M8 digital microscope (Precipoint), 100× oil immersion · peripheral blood film: 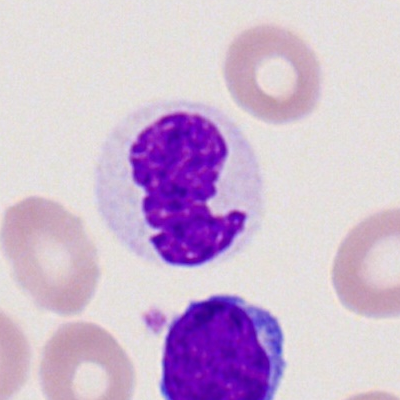Specimen: peripheral blood smear.
Cell: polymorphonuclear neutrophil.
Lineage: myeloid.